Bone marrow smear. 250×250 — 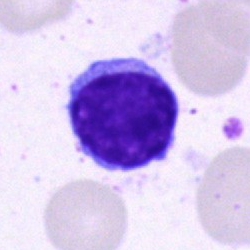
{"cell_type": "lymphocyte"}